Bone marrow smear. 250×250 px.
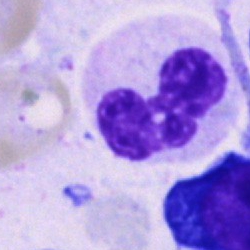

Cell type = neutrophil (segmented).